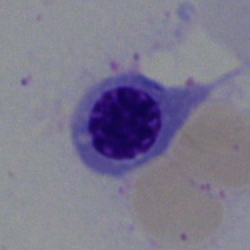 Q: Which cell type is shown here?
A: Erythroblast.